Bone marrow smear — 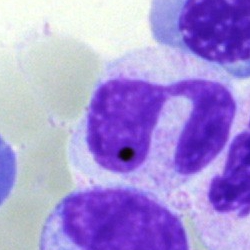Q: Which cell type is shown here?
A: This is a polymorphonuclear neutrophil.